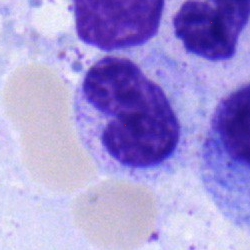Specimen: bone marrow smear.
Cell type: stab cell.
Lineage: myeloid.